400×400. Peripheral blood film:
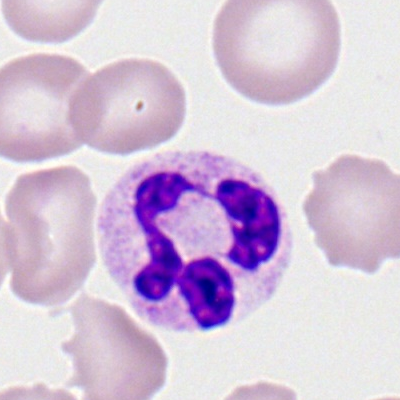 Specimen: peripheral blood smear.
Cell: segmented neutrophil.
Lineage: myeloid.